Bone marrow aspirate smear. 250 by 250 pixels. May-Grünwald-Giemsa stain
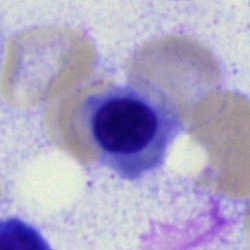 Showing a normoblast.